Bone marrow aspirate smear. Brightfield microscopy, 40× oil immersion — 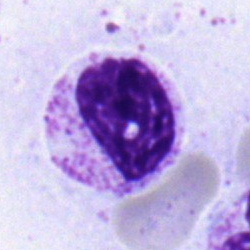

Cell — metamyelocyte.